40× objective, oil immersion; bone marrow aspirate smear
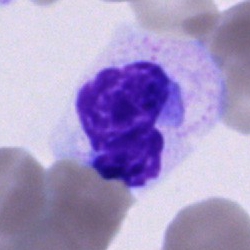
This is an unidentifiable cell.